Bone marrow smear:
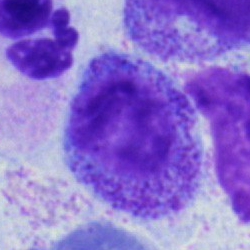

Specimen: bone marrow aspirate smear.
Cell type: myelocyte.
Lineage: myeloid.